Bone marrow smear
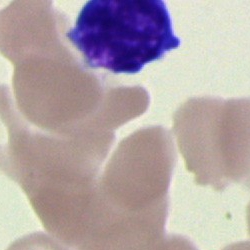
This is a lymphocyte.